Bone marrow smear — 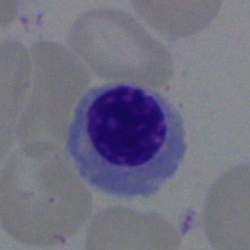Cell: nucleated red cell.